Bone marrow smear: 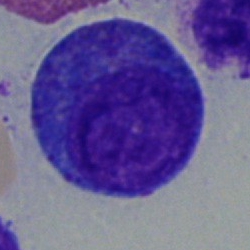The cell shown is a promyelocyte.